Bone marrow aspirate smear
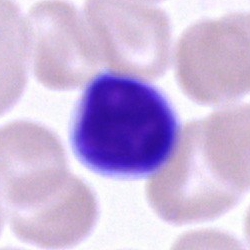

{"cell_type": "lymphocyte", "lineage": "lymphoid"}